Bone marrow aspirate smear:
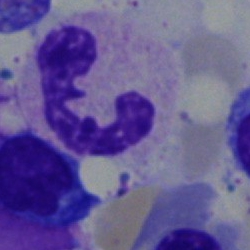The cell is segmented neutrophil.